Bone marrow aspirate smear.
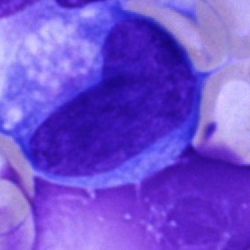Q: What cell is this?
A: It is a blast.